Bone marrow aspirate smear; brightfield, 40× oil-immersion objective; field centered on one cell.
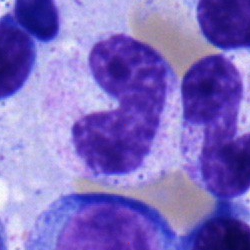A metamyelocyte.